Bone marrow aspirate smear; cropped around one cell — 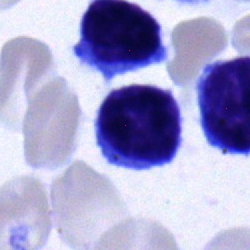

Cell type — lymphocyte.